Bone marrow aspirate smear
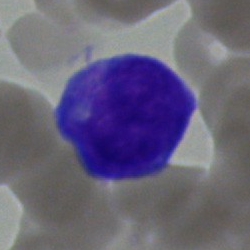

Blast.